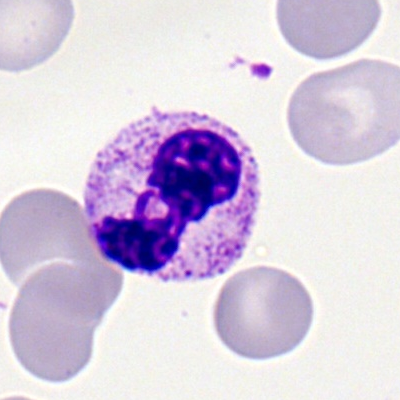Cell type: polymorphonuclear neutrophil.